Bone marrow smear: 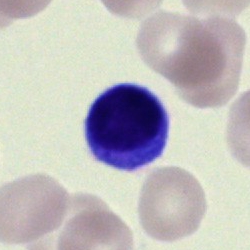{"cell_type": "lymphocyte", "lineage": "lymphoid"}